Bone marrow smear
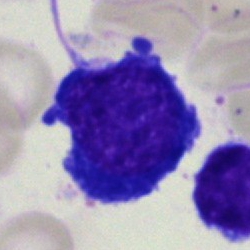
Morphological class = normoblast.